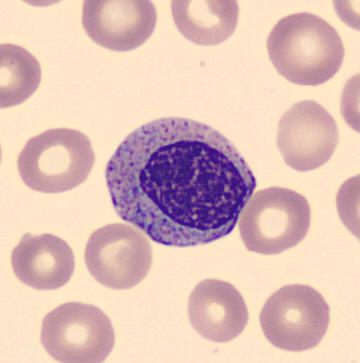Cell at the center identified as a myelocyte.

Image: Peripheral blood smear.